Bone marrow smear: 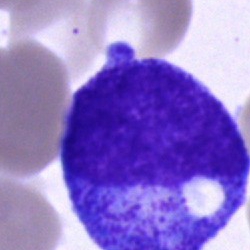The cell is progranulocyte.